Bone marrow aspirate smear; brightfield, 40× oil-immersion objective.
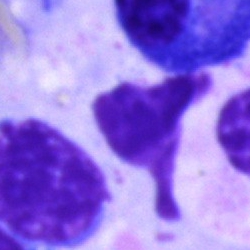

The morphological class is artifact.